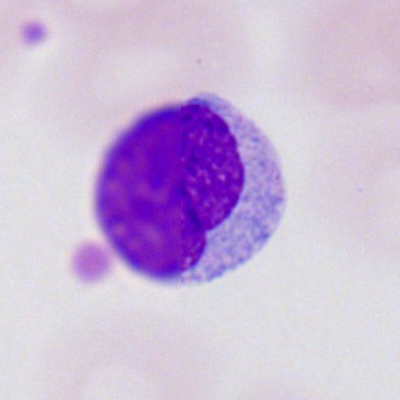Cell = typical lymphocyte.